Bone marrow smear
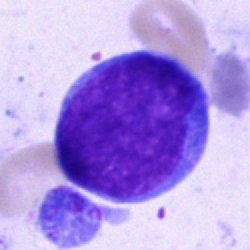

{"cell_type": "blast cell"}